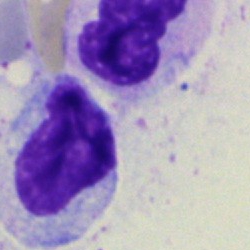

The cell type is unidentifiable cell.